Bone marrow aspirate smear · MGG-stained: 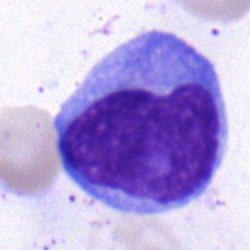

A lymphocyte.